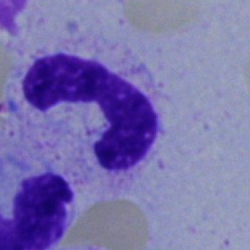

Morphology → band-form neutrophil.